Imaged on a CellaVision DM96 analyser. Peripheral blood smear
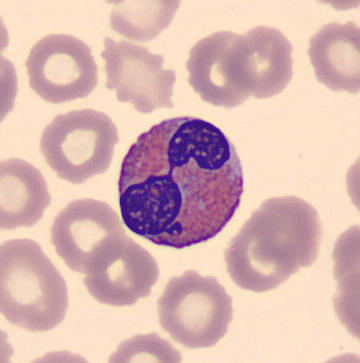

Impression → eosinophilic granulocyte.